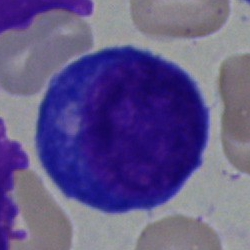
Cell at the center identified as a promyelocyte.